Bone marrow smear: 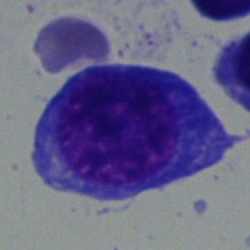The classification is proerythroblast.